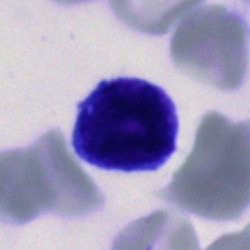

Bone marrow smear showing an unidentifiable cell.